Bone marrow aspirate smear; single-cell crop — 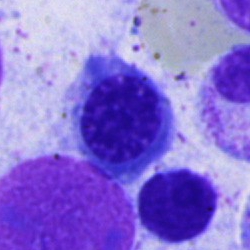Q: Identify the cell.
A: It is a normoblast.